Bone marrow smear
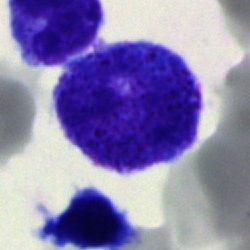
An unidentifiable cell.